40× objective, oil immersion. Bone marrow smear. 250×250
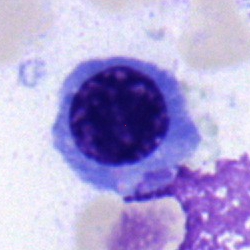

Morphological class — nucleated red blood cell.